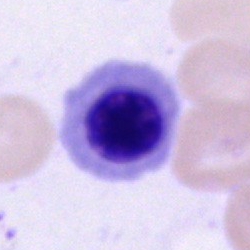

Showing a nucleated red cell.